Bone marrow smear; May-Grünwald-Giemsa/Pappenheim stain.
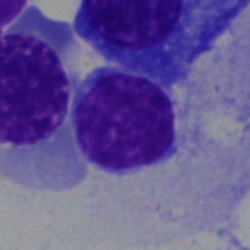Showing a lymphocyte.